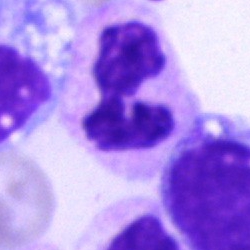The cell shown is a polymorphonuclear neutrophil.